Peripheral blood film.
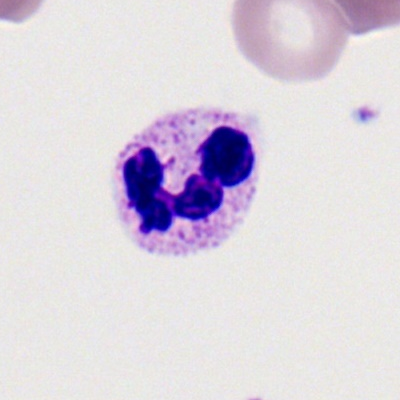 Morphological class = polymorphonuclear neutrophil.